Cropped around one cell; bone marrow aspirate smear; 40× oil immersion: 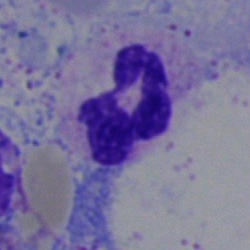
Morphology — segmented neutrophil.